Bone marrow aspirate smear
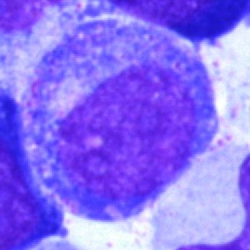
Morphology — promyelocyte.